Single-cell crop. Brightfield, 40× oil-immersion objective. Bone marrow aspirate smear.
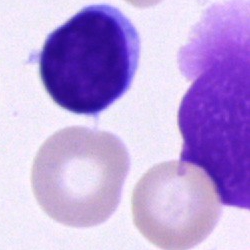 Morphology consistent with a lymphocyte.